Pappenheim-stained. Single-cell crop. Bone marrow smear:
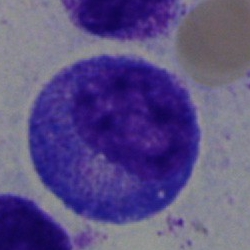

Specimen: bone marrow smear.
Cell: promyelocyte.
Lineage: myeloid.